Bone marrow aspirate smear · 40× oil immersion · 250×250:
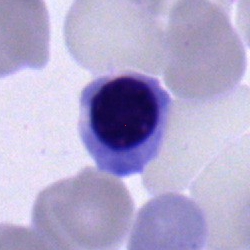
Morphology consistent with a nucleated red cell.